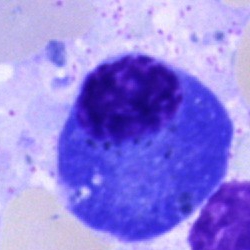 Morphology → plasma cell.